Bone marrow aspirate smear.
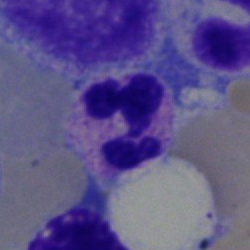 Impression → polymorphonuclear neutrophil.